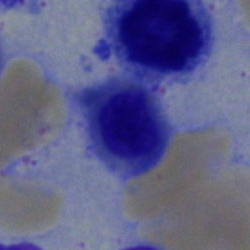

{"cell_type": "erythroblast", "lineage": "erythroid"}